Bone marrow aspirate smear: 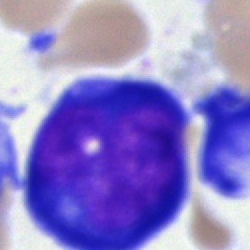Q: Identify the cell.
A: A pronormoblast.